Bone marrow smear.
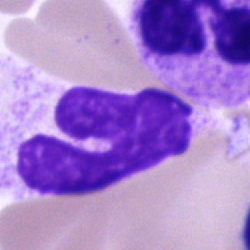
Q: What type of cell is this?
A: Band-form neutrophil.